Bone marrow smear.
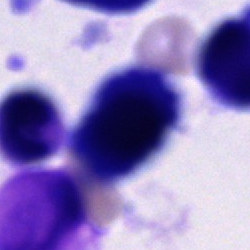 Morphology → unidentifiable cell.